Pappenheim-stained; field centered on one cell; bone marrow aspirate smear: 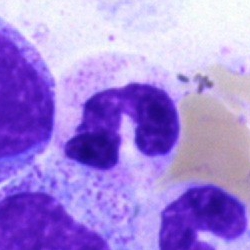

Morphology consistent with a neutrophil (segmented).